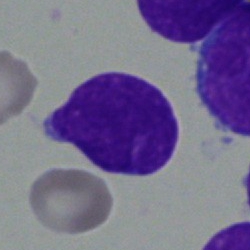
The classification is blast cell.